Bone marrow smear
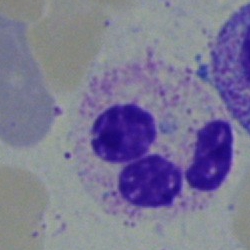 {"cell_type": "polymorphonuclear neutrophil", "lineage": "myeloid"}